Bone marrow aspirate smear
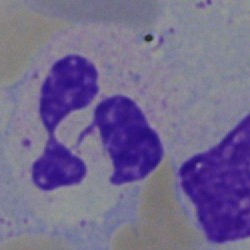

Morphology — polymorphonuclear neutrophil.